Bone marrow aspirate smear — 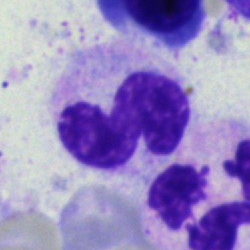 Q: What is the morphological classification of this cell?
A: It is a band-form neutrophil.